Brightfield, 100× oil-immersion objective; peripheral blood smear: 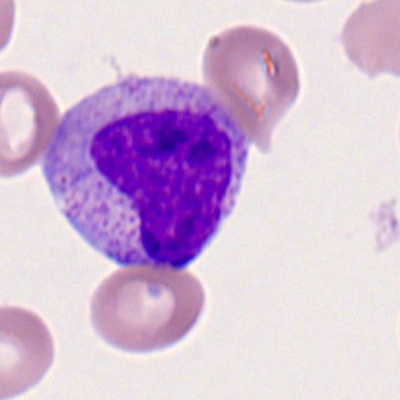 Morphology → metamyelocyte.